Bone marrow smear.
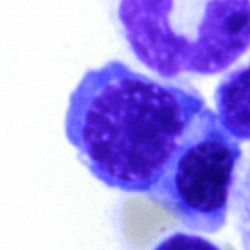The classification is erythroblast.